Bone marrow smear
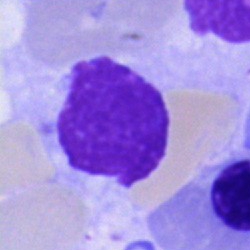 Q: What is shown here?
A: An artifact.